May-Grünwald-Giemsa/Pappenheim stain; bone marrow smear: 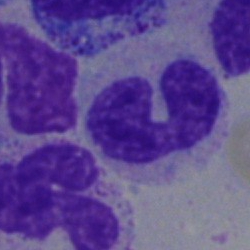Morphology — neutrophil (segmented).